Bone marrow aspirate smear.
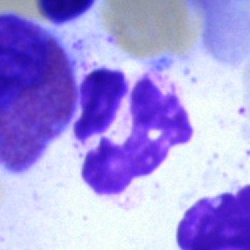 Morphology → neutrophil (segmented).